Bone marrow smear
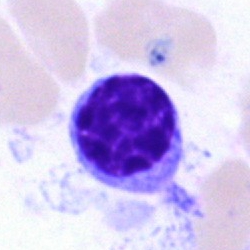 The cell shown is a lymphocyte.